Bone marrow smear.
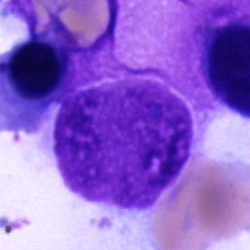

Specimen: bone marrow smear.
Cell: artifact.